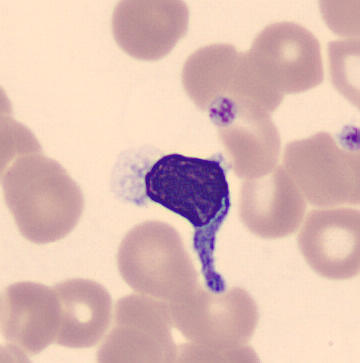 Peripheral blood film. Cell at the center identified as a lymphocyte.